Peripheral blood film; 400×400 px; cell of interest centered in the field: 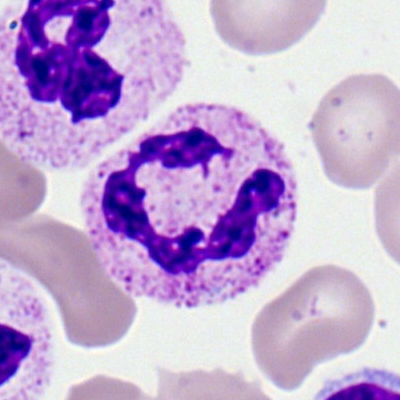
Morphology consistent with a segmented neutrophil.